Bone marrow aspirate smear.
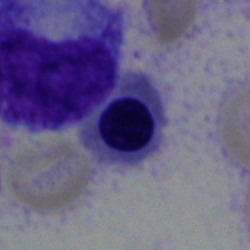An erythroblast.